Cropped around one cell · bone marrow smear · 250×250 px.
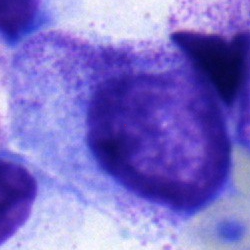

Specimen: bone marrow aspirate smear.
Cell: progranulocyte.